Peripheral blood smear. Brightfield, 100× oil-immersion objective. Cell of interest centered in the field.
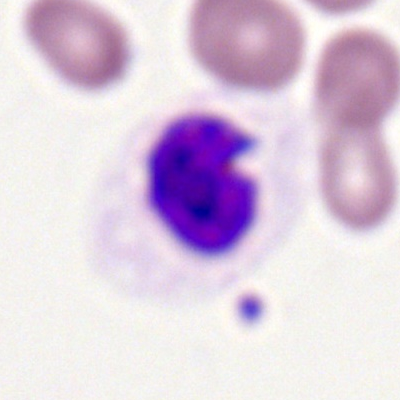 This is a polymorphonuclear neutrophil.